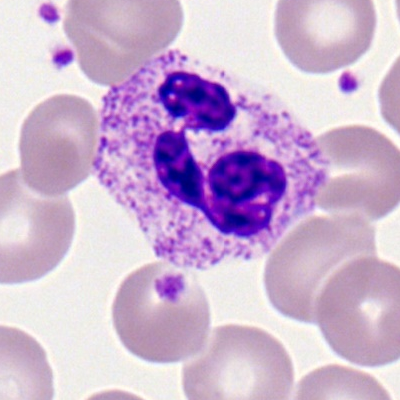{"cell_type": "neutrophil (segmented)"}